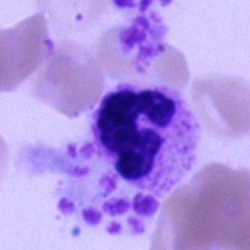
Bone marrow smear showing a neutrophil (segmented).